Bone marrow aspirate smear · MGG-stained · image size 250×250: 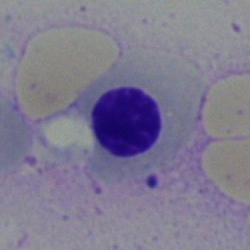

Morphological class: nucleated red blood cell.